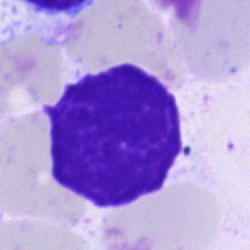
Q: What is shown here?
A: Artifact.